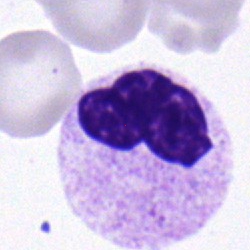
Cell: polymorphonuclear neutrophil.